Bone marrow smear
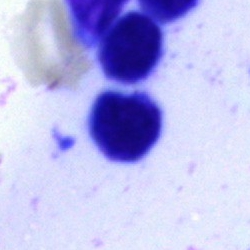
Cell type = artifact.